Peripheral blood film; Romanowsky stain.
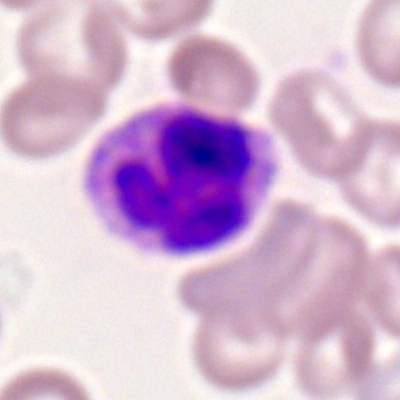Specimen: peripheral blood film.
Classification: basophil.
Lineage: myeloid.